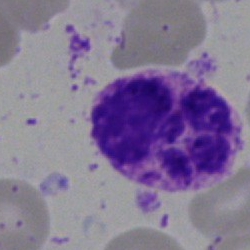
{"cell_type": "basophilic granulocyte"}